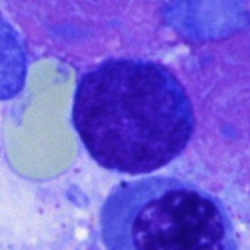This is a plasma cell.